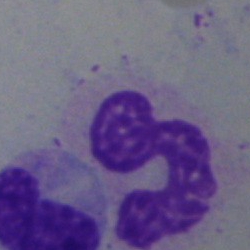 {"cell_type": "neutrophil (segmented)"}